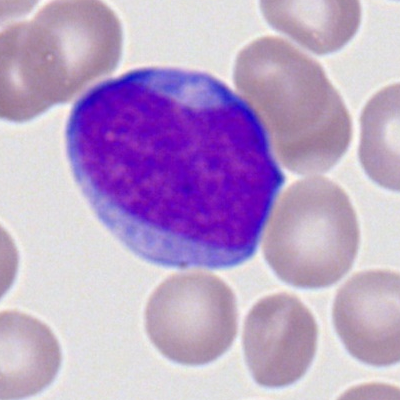
Morphology — myeloblast.